Peripheral blood smear
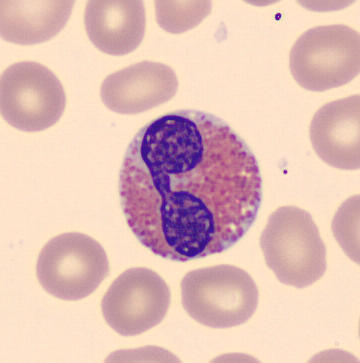
Q: Identify the cell.
A: This is an eosinophil.